Bone marrow aspirate smear: 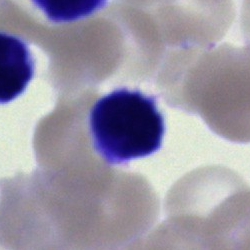

{"cell_type": "lymphocyte", "lineage": "lymphoid"}